Cell of interest centered in the field; bone marrow smear.
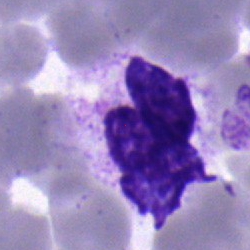Q: Which cell type is shown here?
A: It is a neutrophil (band).